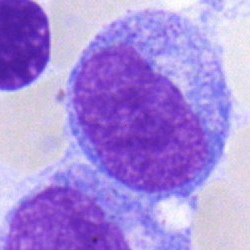
Morphology — progranulocyte.